Bone marrow aspirate smear:
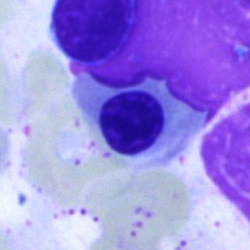

Classification = nucleated red blood cell.